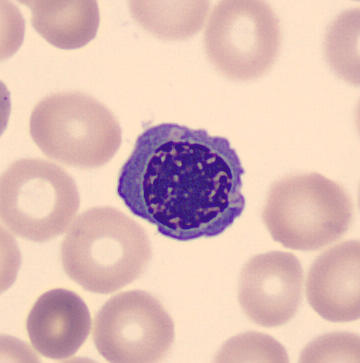 Q: What is the morphological classification of this cell?
A: Nucleated red blood cell. Image: 360×363; peripheral blood smear.